Peripheral blood film — 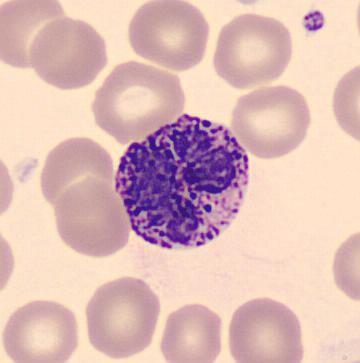
Morphology → basophil.